Brightfield, 40× oil-immersion objective; bone marrow aspirate smear.
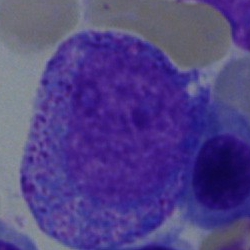

Specimen: bone marrow aspirate smear.
Morphological class: promyelocyte.